Pappenheim-stained; 40× oil immersion; bone marrow aspirate smear
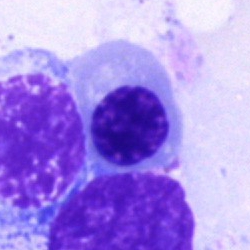
Cell type — nucleated red cell.